Bone marrow smear — 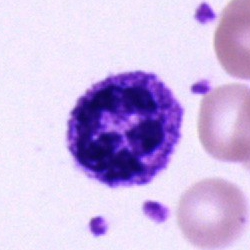

Polymorphonuclear neutrophil.